Bone marrow aspirate smear:
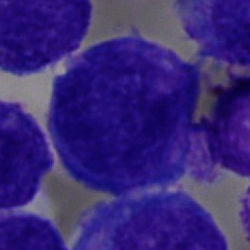 The cell is blast cell.